Bone marrow smear
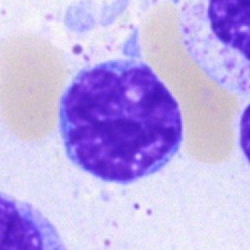

Cell at the center identified as a lymphocyte.